Bone marrow smear — 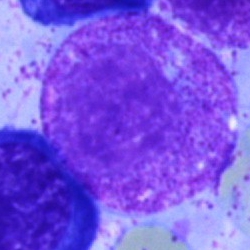 Morphology consistent with a myelocyte.